Bone marrow smear: 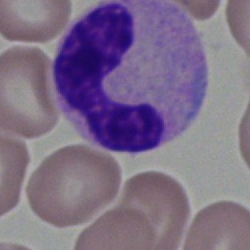Classification: neutrophil (band).